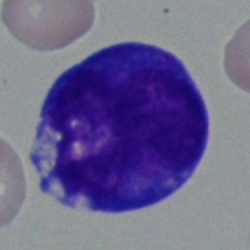

Morphology → blast.